Bone marrow aspirate smear:
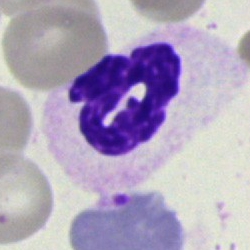A neutrophil (segmented).